Bone marrow smear · May-Grünwald-Giemsa/Pappenheim stain
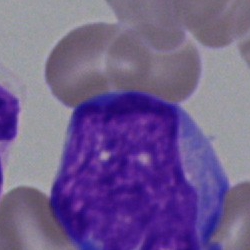
Specimen: bone marrow aspirate smear.
Classification: blast cell.